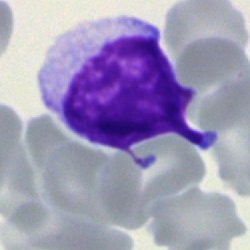 Q: Identify the cell.
A: Lymphocyte.